Bone marrow smear; cell of interest centered in the field
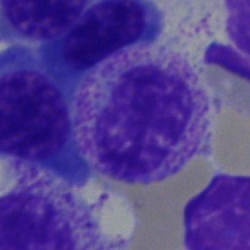
Classification = metamyelocyte.